Field centered on one cell; peripheral blood film
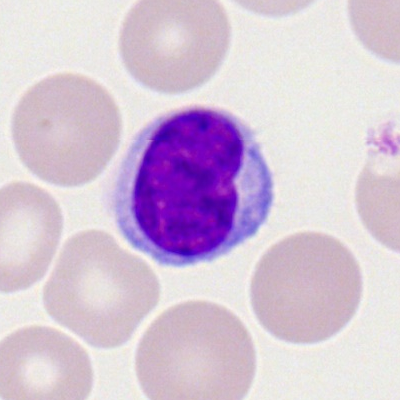Cell at the center identified as a typical lymphocyte.